Bone marrow smear.
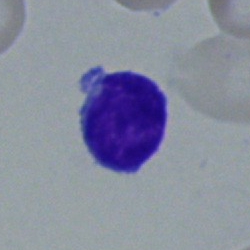The morphological class is lymphocyte.